Bone marrow aspirate smear
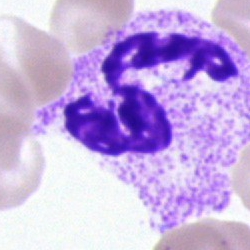Specimen: bone marrow aspirate smear.
Cell type: polymorphonuclear neutrophil.
Lineage: myeloid.